Pappenheim-stained. Single-cell crop. Bone marrow smear:
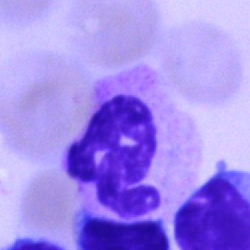

Impression — polymorphonuclear neutrophil.